Bone marrow smear; 250 by 250 pixels.
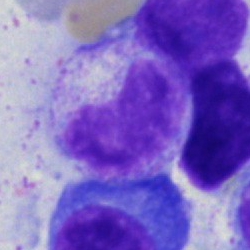

Q: Identify the cell.
A: Metamyelocyte.